Brightfield microscopy, 40× oil immersion · bone marrow smear: 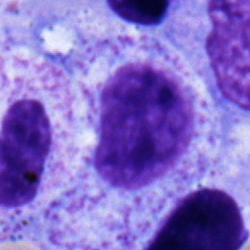Cell — myelocyte.